Bone marrow smear:
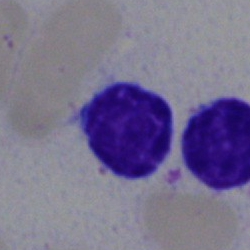Classification = lymphocyte.